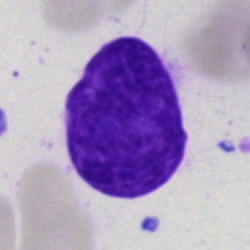Morphology consistent with an artifact.